Peripheral blood film · MGG-stained.
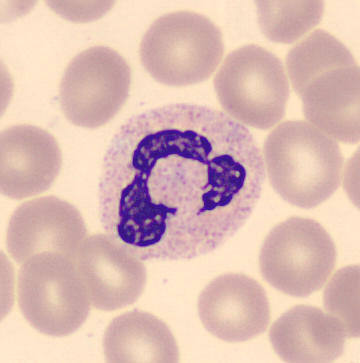
This is a neutrophil (segmented).